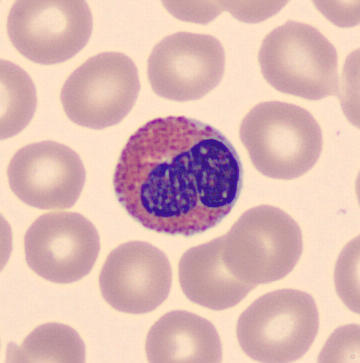
Specimen: peripheral blood smear.
Morphological class: eosinophil.
Lineage: myeloid.
Image: Single-cell crop · May-Grünwald-Giemsa-stained.